Bone marrow smear:
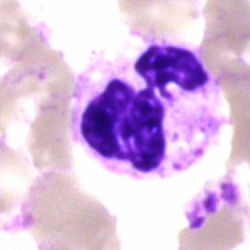 Morphology consistent with a segmented neutrophil.